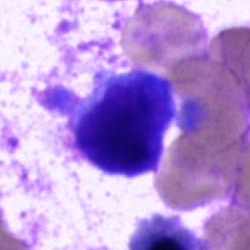
Q: What cell is this?
A: Lymphocyte.